Cell of interest centered in the field; image size 366×369; peripheral blood smear.
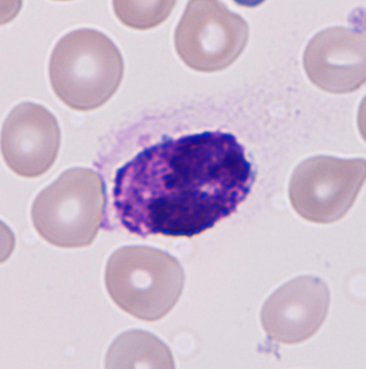

Morphological class: basophilic granulocyte.